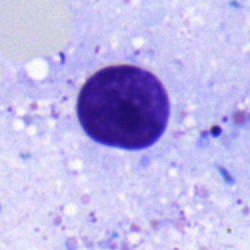

Showing a lymphocyte.